Bone marrow aspirate smear — 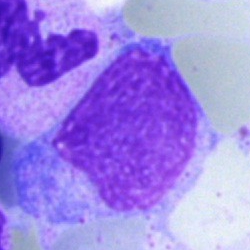 Artifact.